Bone marrow aspirate smear:
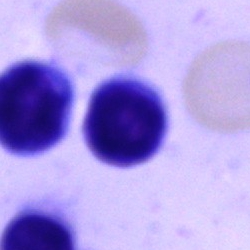

Cell at the center identified as a lymphocyte.